Bone marrow aspirate smear · 250×250:
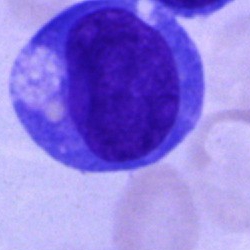Q: What type of cell is this?
A: Blast cell.